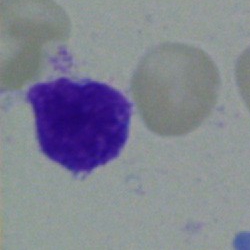 A blast cell on a bone marrow smear.